Bone marrow smear: 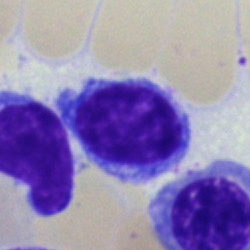
Morphology — lymphocyte.